250×250 · bone marrow aspirate smear · Pappenheim-stained.
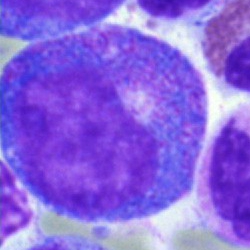This is a progranulocyte.